Bone marrow aspirate smear: 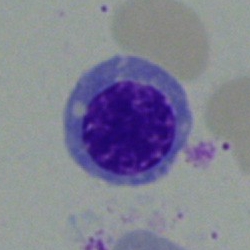 The classification is normoblast.